Romanowsky-stained; peripheral blood smear.
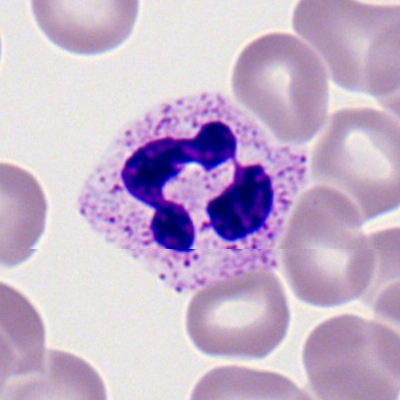 Morphology consistent with a polymorphonuclear neutrophil.